Bone marrow smear; brightfield microscopy, 40× oil immersion — 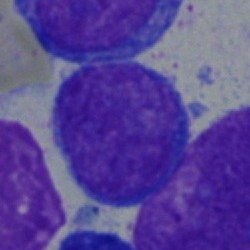

{"cell_type": "blast cell"}